Romanowsky-type stain. Peripheral blood smear — 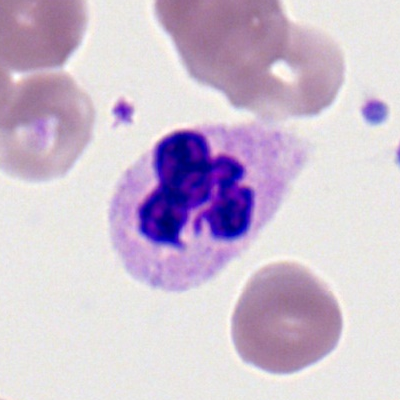 The cell shown is a segmented neutrophil.